Bone marrow smear:
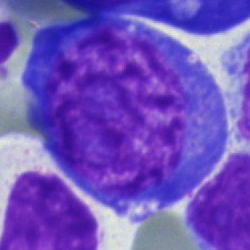 Cell = blast.